Bone marrow smear. 250 by 250 pixels — 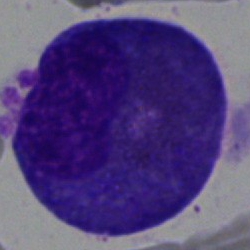

Impression → eosinophilic granulocyte.